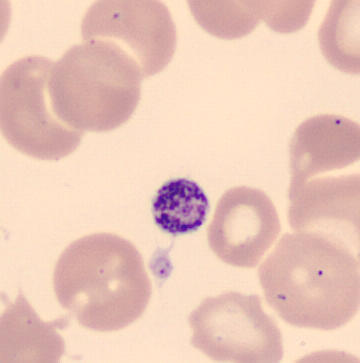
Image: Peripheral blood film. Q: What is this?
A: It is a thrombocyte.